Bone marrow aspirate smear — 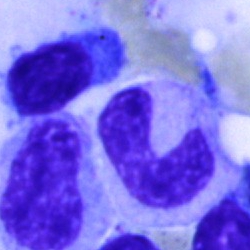The classification is band neutrophil.